Bone marrow smear.
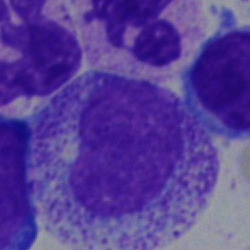 Classification: myelocyte.